Bone marrow smear; cell of interest centered in the field:
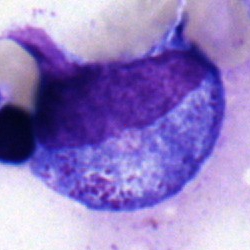 The cell shown is a progranulocyte.